Bone marrow aspirate smear — 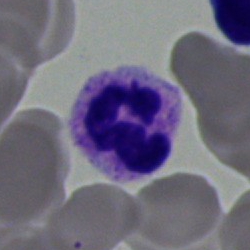Morphological class = polymorphonuclear neutrophil.